Single-cell crop. Bone marrow aspirate smear — 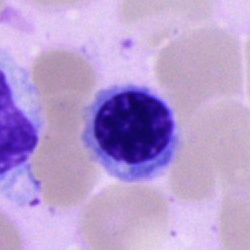This is an erythroblast.